Bone marrow smear:
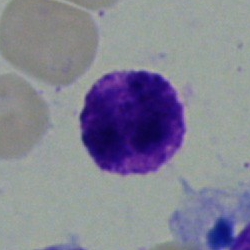 Q: What is shown here?
A: A basophil.